Pappenheim-stained; bone marrow smear — 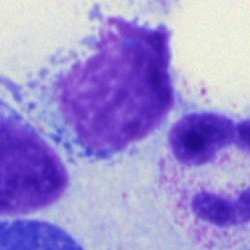 Q: What is shown here?
A: Artifact.